Bone marrow aspirate smear — 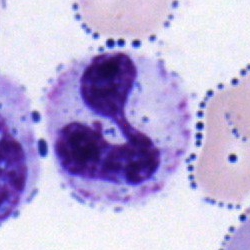
This is a segmented neutrophil.